Peripheral blood smear:
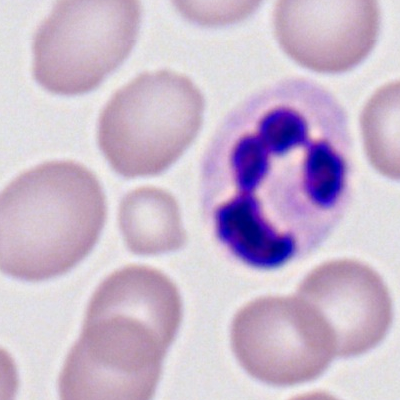
Cell: polymorphonuclear neutrophil.